Brightfield, 40× oil-immersion objective · bone marrow aspirate smear · cell of interest centered in the field: 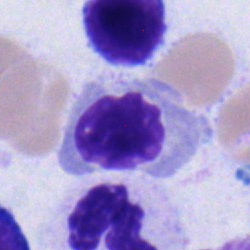
Classification — nucleated red cell.